Bone marrow smear; MGG-stained
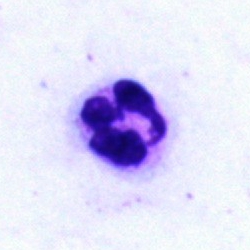 Specimen: bone marrow aspirate smear.
Classification: segmented neutrophil.
Lineage: myeloid.